Field centered on one cell · bone marrow smear: 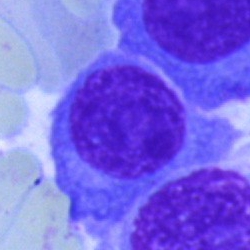

Morphological class: plasma cell.